Bone marrow aspirate smear
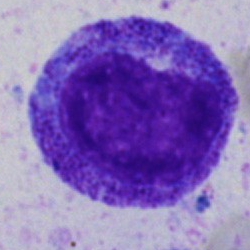
Cell at the center identified as a promyelocyte.